Bone marrow smear; 40× objective, oil immersion; May-Grünwald-Giemsa stain.
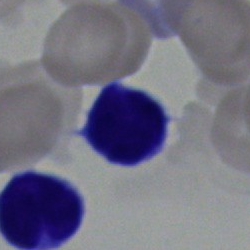{"cell_type": "lymphocyte"}